Bone marrow smear; field centered on one cell — 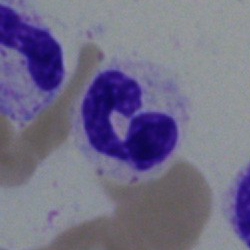The cell is segmented neutrophil.